May-Grünwald-Giemsa stain · bone marrow aspirate smear: 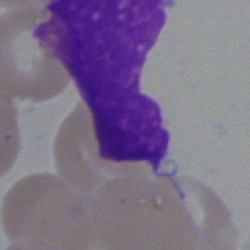
Impression — artefact.